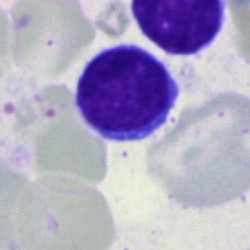
Cell type = lymphocyte.